40× objective, oil immersion; bone marrow smear; Pappenheim-stained: 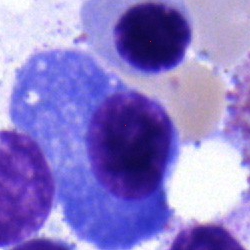

This is a plasma cell.